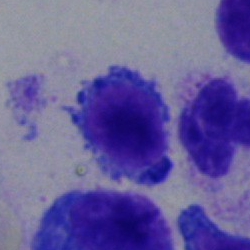
Q: What is shown here?
A: A lymphocyte.